Bone marrow smear; May-Grünwald-Giemsa/Pappenheim stain; 250×250.
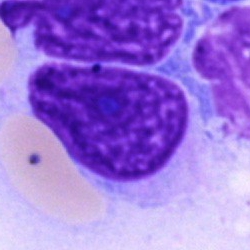This is an artifact.